Bone marrow aspirate smear — 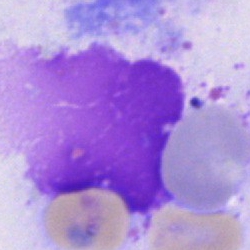
Q: What is shown here?
A: This is an artefact.